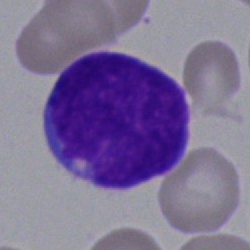
Showing a blast.